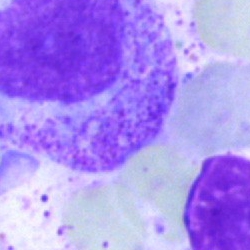

Cell — myelocyte.